Bone marrow smear:
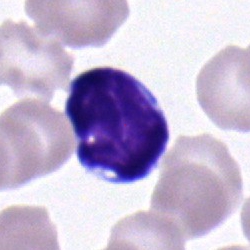

This is a lymphocyte.